Pappenheim-stained; bone marrow smear.
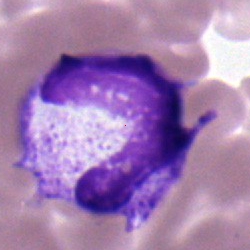 Cell type = band neutrophil.